Peripheral blood smear
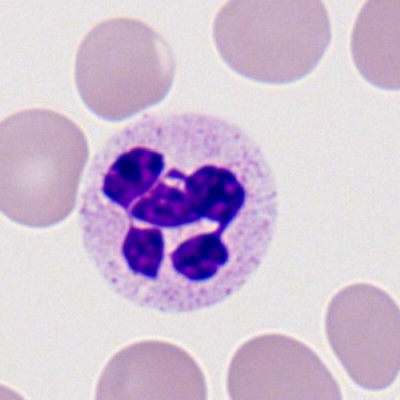Morphological class = neutrophil (segmented).